Bone marrow aspirate smear:
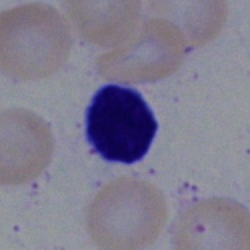

Lymphocyte.